250×250; bone marrow aspirate smear: 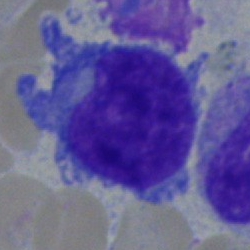 Specimen: bone marrow aspirate smear.
Cell: blast.